Bone marrow aspirate smear · May-Grünwald-Giemsa stain
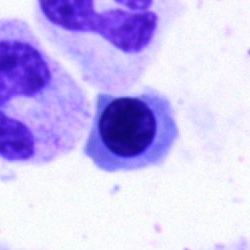 Specimen: bone marrow smear.
Morphological class: erythroblast.
Lineage: erythroid.